Image size 250×250 · bone marrow smear:
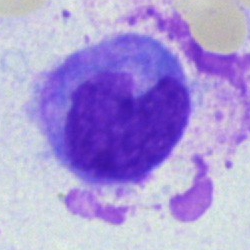The classification is monocyte.